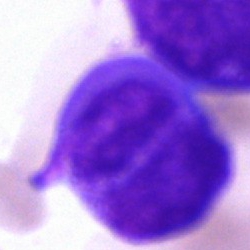Bone marrow aspirate smear, cell at the center — blast.